Peripheral blood film. 360×363 px
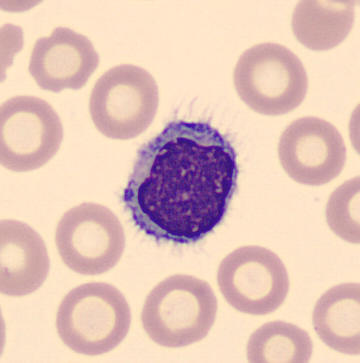{"cell_type": "lymphocyte", "lineage": "lymphoid"}